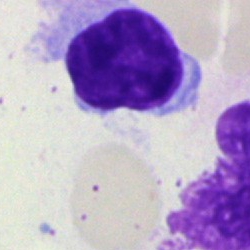

Cell at the center identified as a lymphocyte.